Brightfield microscopy, 40× oil immersion; bone marrow aspirate smear.
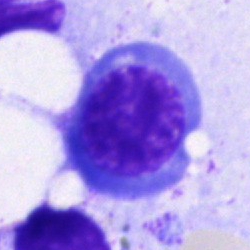

The cell shown is an erythroblast.